Pappenheim-stained; bone marrow aspirate smear.
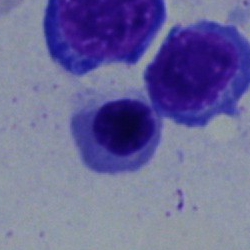

Q: Identify the cell.
A: A nucleated red blood cell.